Bone marrow aspirate smear: 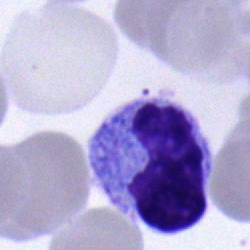Morphological class — band neutrophil.